Bone marrow aspirate smear: 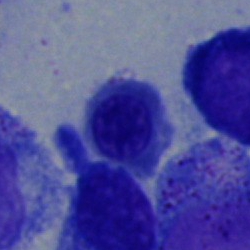 This is a nucleated red cell.